Peripheral blood film · cropped around one cell.
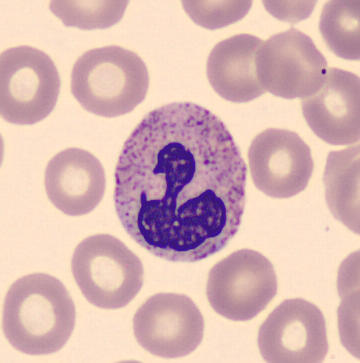 {"cell_type": "neutrophil (segmented)"}